Bone marrow aspirate smear.
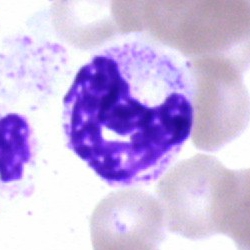

This is a segmented neutrophil.